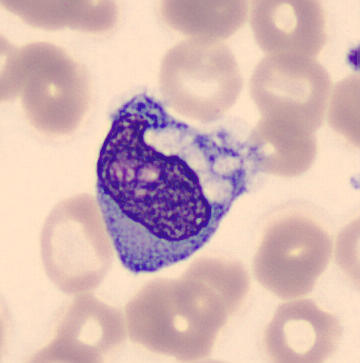
Peripheral blood film.

Q: What cell is this?
A: Monocyte.